Bone marrow aspirate smear — 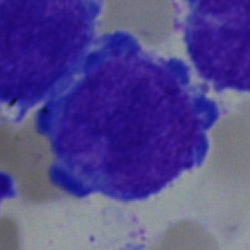
Specimen: bone marrow aspirate smear.
Morphological class: blast.